Bone marrow aspirate smear; 40× oil immersion: 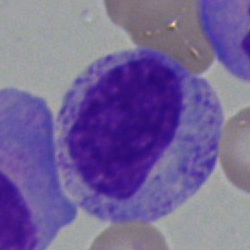
Morphology → myelocyte.